Bone marrow aspirate smear. Cell of interest centered in the field.
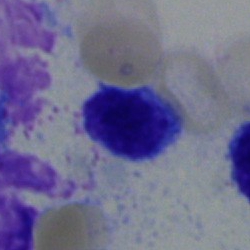Specimen: bone marrow aspirate smear.
Morphological class: lymphocyte.